Bone marrow smear
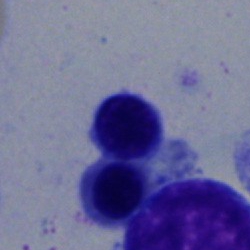Cell type = nucleated red blood cell.